Bone marrow aspirate smear: 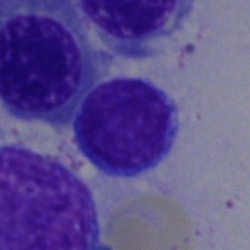Q: What is the morphological classification of this cell?
A: A lymphocyte.